Bone marrow aspirate smear: 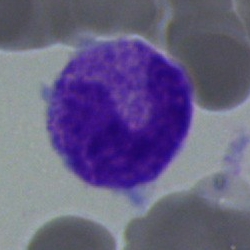
Q: What is the morphological classification of this cell?
A: It is a band-form neutrophil.